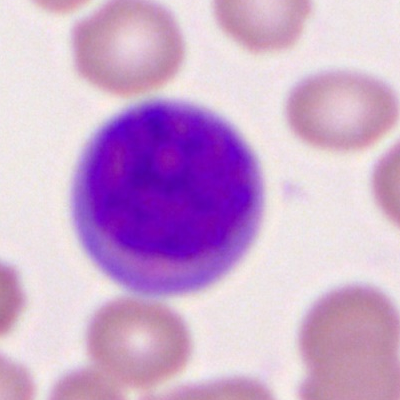
Classification: myeloblast.